May-Grünwald-Giemsa/Pappenheim stain · bone marrow smear
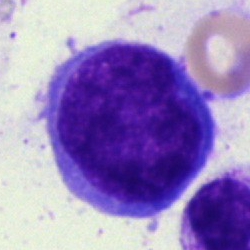 Showing a blast cell.